May-Grünwald-Giemsa stain. Bone marrow aspirate smear — 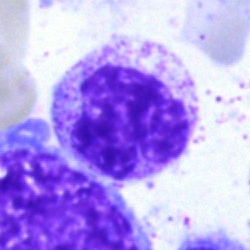
Q: Identify the cell.
A: It is a myelocyte.